MGG-stained; bone marrow smear.
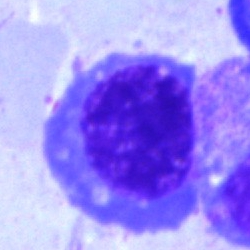 Showing a nucleated red cell.